Bone marrow smear. Cell of interest centered in the field. May-Grünwald-Giemsa stain:
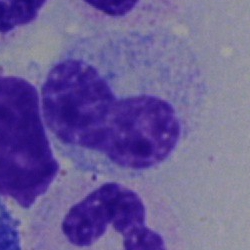Q: What is shown here?
A: A band-form neutrophil.